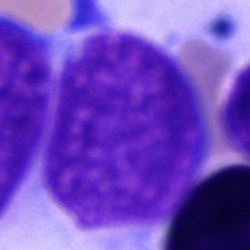

Cell type — artifact.